Bone marrow aspirate smear: 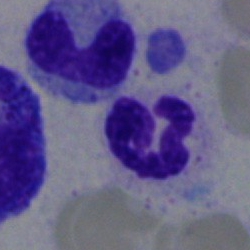Specimen: bone marrow aspirate smear.
Cell: polymorphonuclear neutrophil.
Lineage: myeloid.